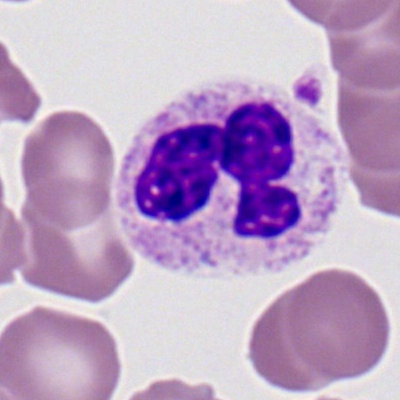
Morphological class — segmented neutrophil.